Bone marrow smear
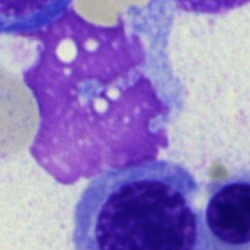
Cell — artifact.